Bone marrow aspirate smear. Cropped around one cell
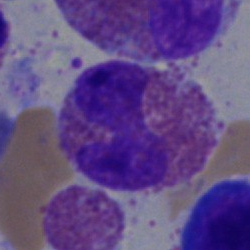Showing an eosinophil.